Bone marrow smear: 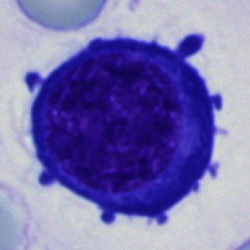Specimen: bone marrow smear.
Cell type: erythroblast.
Lineage: erythroid.